Bone marrow aspirate smear: 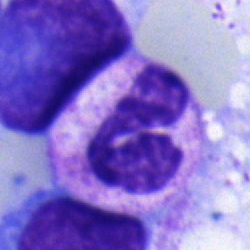The cell shown is a segmented neutrophil.